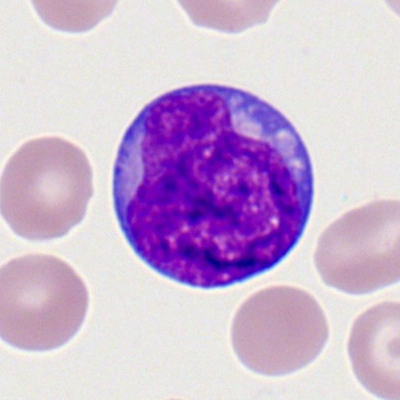
Single-cell crop from a peripheral blood smear: myeloid blast.